Bone marrow aspirate smear
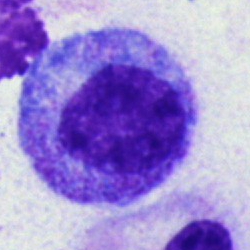
Cell type: myelocyte.